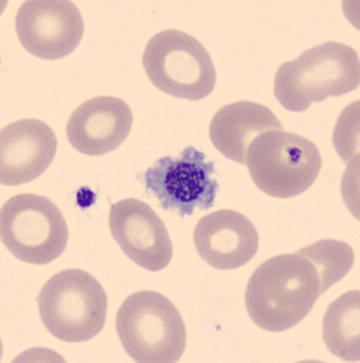

Identified as a platelet (thrombocyte).